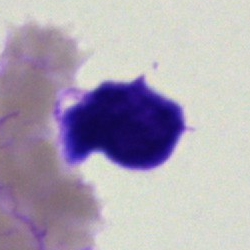
The classification is blast.